Single-cell crop. Peripheral blood smear. Image size 400×400
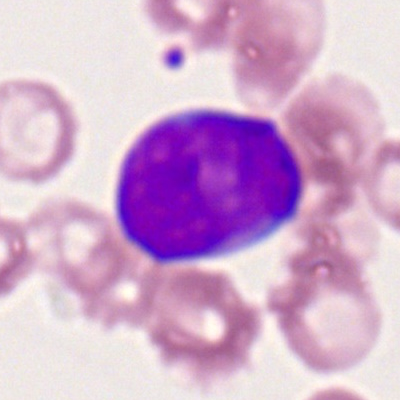

Showing a myeloblast.